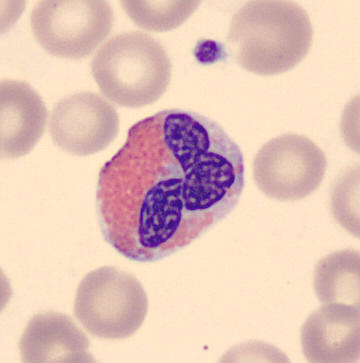

The cell is eosinophil.